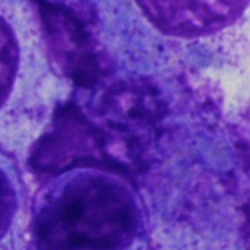

Cell — artifact.